Bone marrow aspirate smear; cell of interest centered in the field; 250×250:
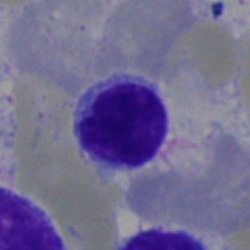
Specimen: bone marrow aspirate smear.
Classification: lymphocyte.
Lineage: lymphoid.